Bone marrow aspirate smear. May-Grünwald-Giemsa stain.
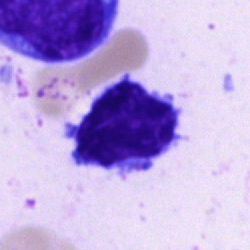

The morphological class is lymphocyte.